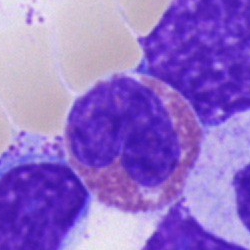

An eosinophil.